Bone marrow smear. Brightfield microscopy, 40× oil immersion: 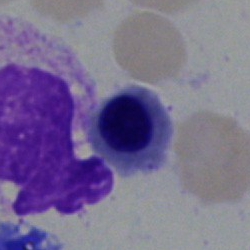

Specimen: bone marrow aspirate smear.
Cell type: nucleated red cell.
Lineage: erythroid.